Cell of interest centered in the field. Bone marrow smear. May-Grünwald-Giemsa/Pappenheim stain — 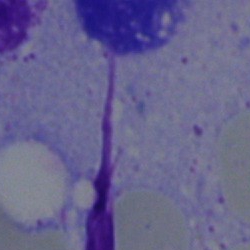

Q: What is shown here?
A: It is an artifact.